Bone marrow smear
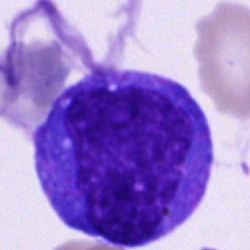
Specimen: bone marrow aspirate smear.
Cell type: monocyte.